Bone marrow smear
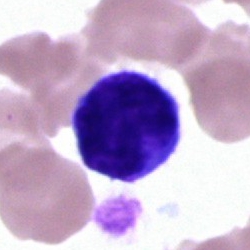Specimen: bone marrow smear.
Morphological class: lymphocyte.
Lineage: lymphoid.